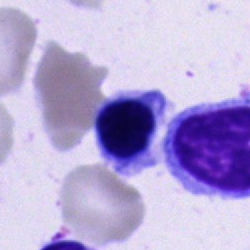 Classification: nucleated red cell.